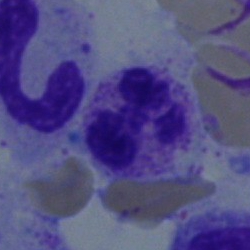Q: What is the morphological classification of this cell?
A: A segmented neutrophil.